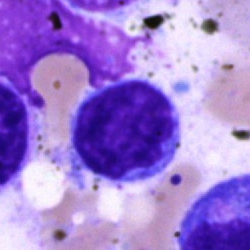
Q: What is shown here?
A: A lymphocyte.